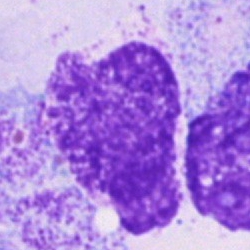
Morphological class — artifact.